Bone marrow smear; brightfield, 40× oil-immersion objective.
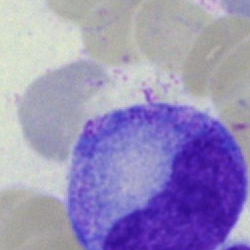

This is a promyelocyte.